May-Grünwald-Giemsa stain · cropped around one cell · bone marrow smear.
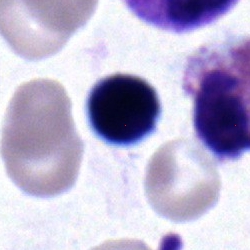 Morphology consistent with a lymphocyte.